Pappenheim-stained; bone marrow aspirate smear
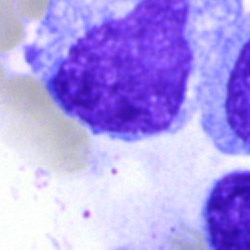
Cell: artefact.